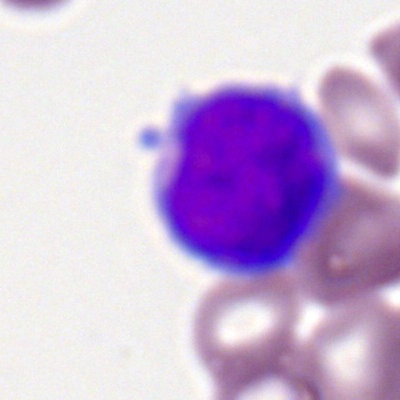 Q: What type of cell is this?
A: A myeloblast.